Bone marrow smear. 40× oil immersion. 250 by 250 pixels — 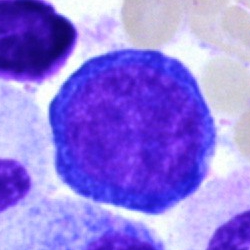

Pronormoblast.